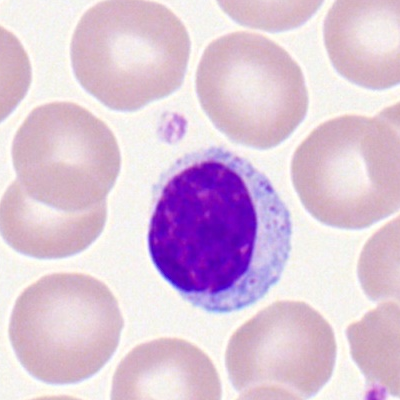 Peripheral blood smear showing a lymphocyte.